Bone marrow aspirate smear
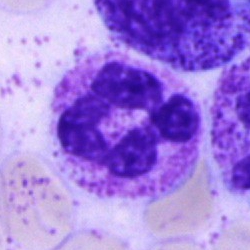 Showing a neutrophil (segmented).